Bone marrow aspirate smear: 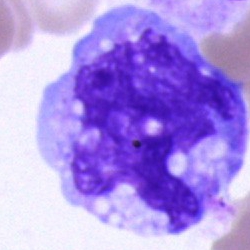
Specimen: bone marrow smear.
Cell: monocyte.